Bone marrow aspirate smear — 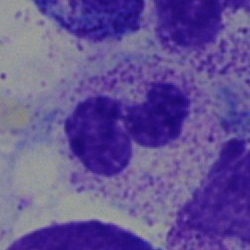 The cell shown is a neutrophil (segmented).